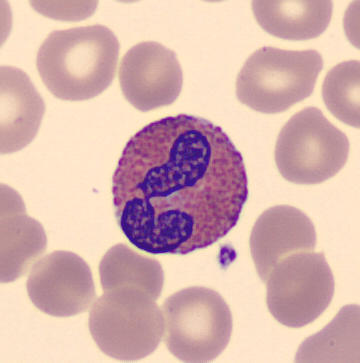

The morphological class is eosinophil. Image: Cropped around one cell. Peripheral blood smear. MGG stain.